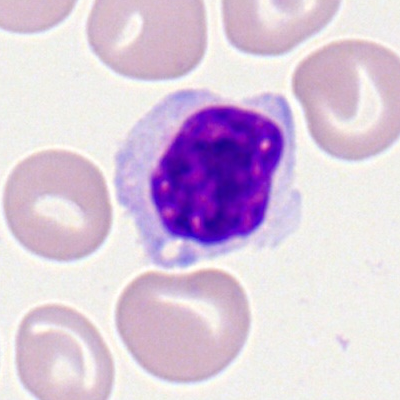 Cell at the center identified as a lymphocyte.